Peripheral blood smear. 400 by 400 pixels: 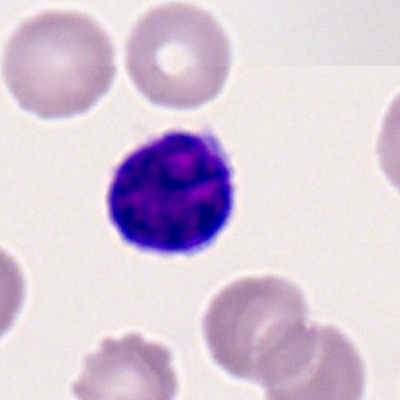

Morphology — lymphocyte.